Bone marrow smear.
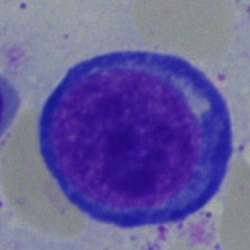

Cell — pronormoblast.